Brightfield microscopy, 40× oil immersion. Bone marrow smear:
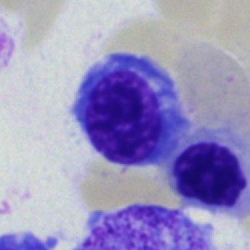 Cell at the center identified as an erythroblast.